Cropped around one cell · bone marrow aspirate smear · brightfield microscopy, 40× oil immersion:
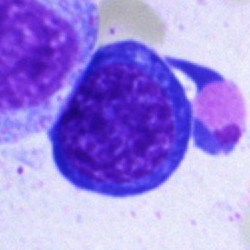 A nucleated red cell.